40× objective, oil immersion · single-cell crop · bone marrow smear
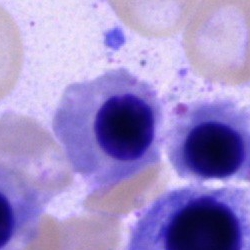

This is a nucleated red blood cell.